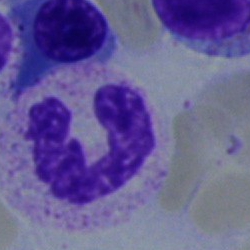This is a stab cell.